Bone marrow aspirate smear; 250 by 250 pixels; May-Grünwald-Giemsa/Pappenheim stain.
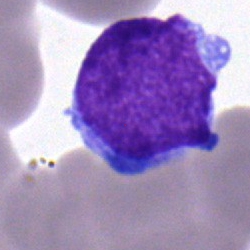Morphology consistent with a blast.